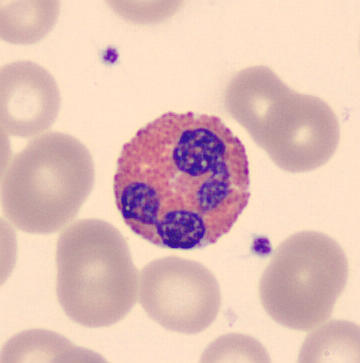Specimen: peripheral blood film.
Cell: eosinophilic granulocyte.
Lineage: myeloid.